Cell of interest centered in the field. Brightfield, 40× oil-immersion objective. Bone marrow smear
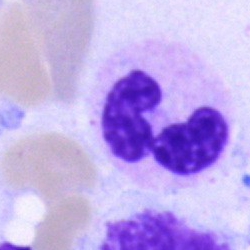 Morphology consistent with a polymorphonuclear neutrophil.